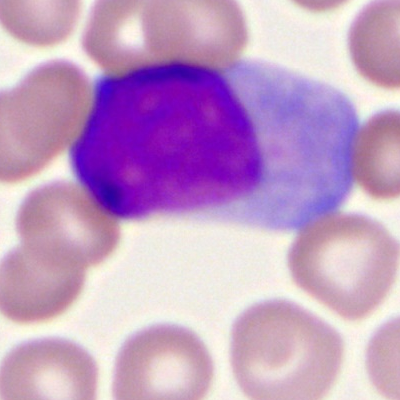
The classification is myeloblast.